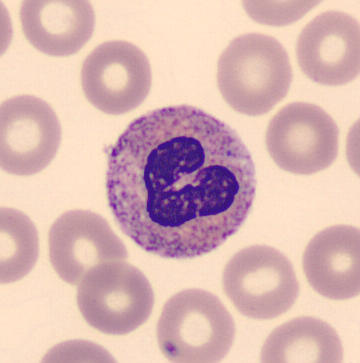
{"cell_type": "stab cell"}